May-Grünwald-Giemsa stain; bone marrow aspirate smear.
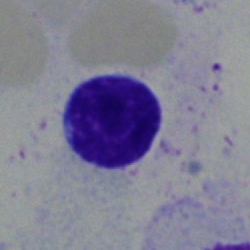
This is a lymphocyte.